250×250. Bone marrow aspirate smear: 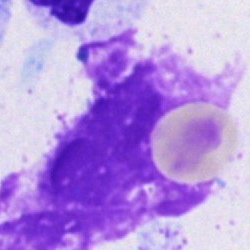

Morphology — artifact.